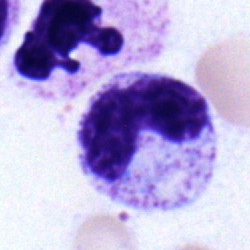
Q: What cell is this?
A: This is a metamyelocyte.